Bone marrow aspirate smear
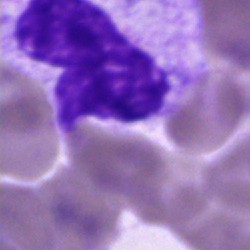This is an unidentifiable cell.